Bone marrow aspirate smear. Image size 250×250 — 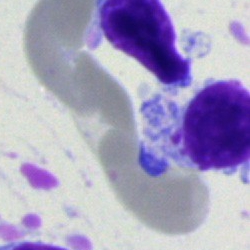

Specimen: bone marrow aspirate smear.
Classification: lymphocyte.